Bone marrow aspirate smear.
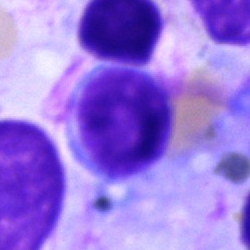Classification: lymphocyte.